Bone marrow smear; image size 250×250.
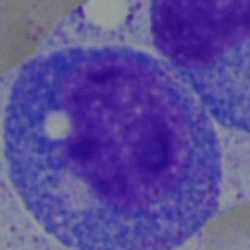
Cell at the center identified as a promyelocyte.